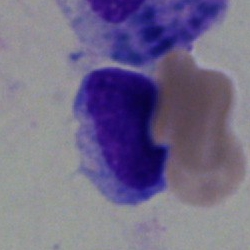 The cell shown is a lymphocyte.